Bone marrow aspirate smear: 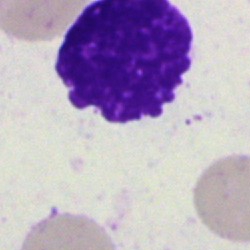 Cell type: artifact.